Bone marrow smear · MGG-stained — 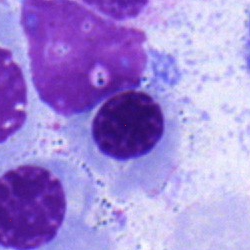Cell at the center identified as a normoblast.